Brightfield microscopy, 40× oil immersion · bone marrow aspirate smear — 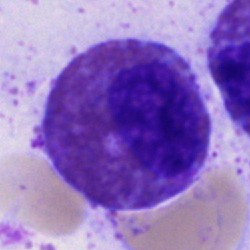 Impression — eosinophil.